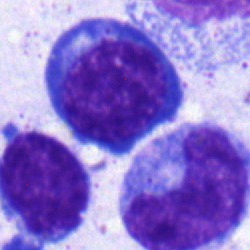
Specimen: bone marrow aspirate smear.
Cell type: nucleated red blood cell.
Lineage: erythroid.